40× objective, oil immersion · 250×250 · bone marrow smear:
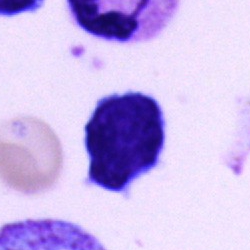

Impression — lymphocyte.